Bone marrow smear
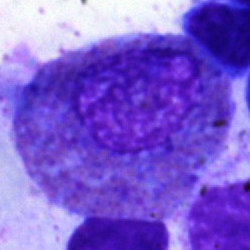Cell at the center identified as an eosinophilic granulocyte.